Bone marrow aspirate smear · cell of interest centered in the field.
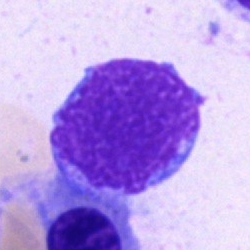
{"cell_type": "blast cell"}